Bone marrow smear; May-Grünwald-Giemsa stain; field centered on one cell: 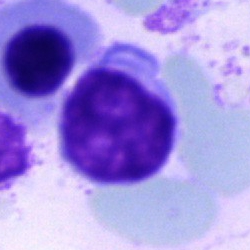 A lymphocyte.